40× oil immersion; cell of interest centered in the field; bone marrow smear: 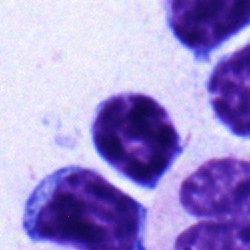
Lymphocyte.